Bone marrow aspirate smear: 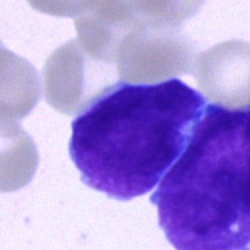{"cell_type": "blast"}